M8 digital microscope (Precipoint), 100× oil immersion. Cropped around one cell. Peripheral blood smear.
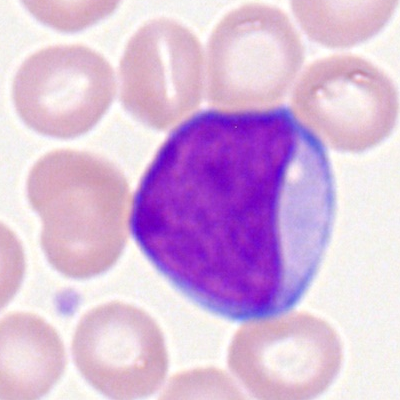 Specimen: peripheral blood smear.
Cell type: myeloid blast.
Lineage: myeloid.